Bone marrow smear. May-Grünwald-Giemsa stain:
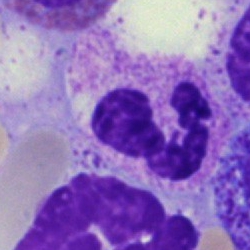A neutrophil (segmented).